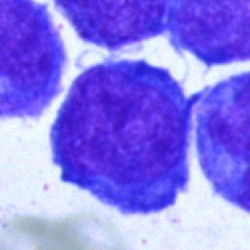
Morphological class — blast cell.